Bone marrow smear · May-Grünwald-Giemsa stain.
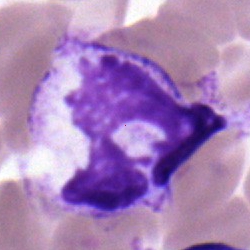
Morphological class = polymorphonuclear neutrophil.